Bone marrow smear. Field centered on one cell: 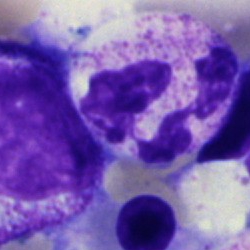 Q: What type of cell is this?
A: Polymorphonuclear neutrophil.